250×250 · bone marrow aspirate smear · single-cell crop: 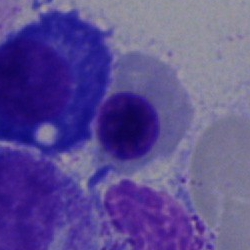 Impression → normoblast.